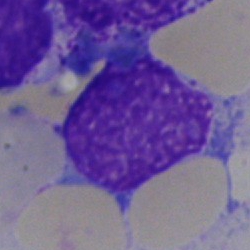
Morphology — artifact.